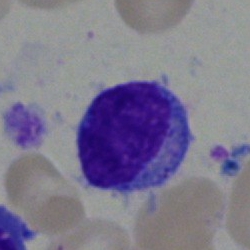
Q: What is the morphological classification of this cell?
A: This is a lymphocyte.